May-Grünwald-Giemsa/Pappenheim stain · 40× oil immersion · bone marrow smear: 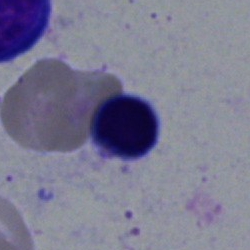 Morphology → normoblast.